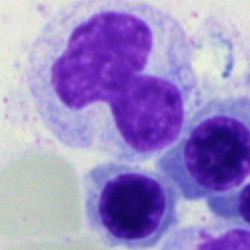

Q: Which cell type is shown here?
A: Monocyte.